Bone marrow aspirate smear. 250 by 250 pixels — 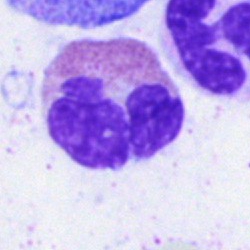

Q: What is shown here?
A: This is an eosinophil.